Single-cell crop; May-Grünwald-Giemsa/Pappenheim stain; bone marrow smear.
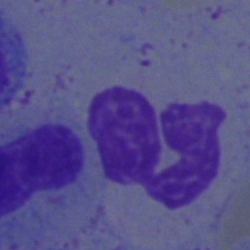
Neutrophil (segmented).